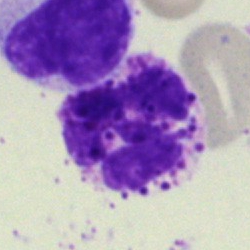

A basophilic granulocyte on a bone marrow smear.